Cell of interest centered in the field; bone marrow aspirate smear; Pappenheim-stained.
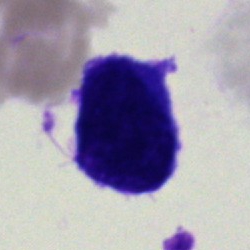

Specimen: bone marrow smear.
Morphological class: blast.